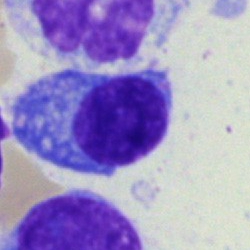 Bone marrow aspirate smear, cell at the center — plasma cell.